Bone marrow aspirate smear.
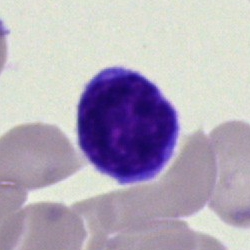
Cell — lymphocyte.